Peripheral blood smear — 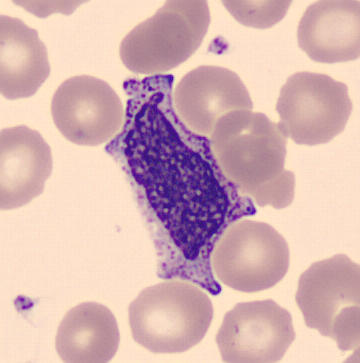 Q: What type of cell is this?
A: This is a myelocyte.